Bone marrow smear; single-cell crop
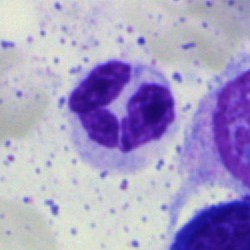

The morphological class is neutrophil (segmented).